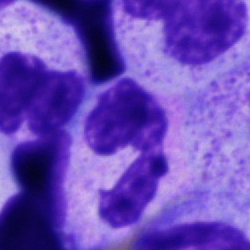 Cell at the center identified as a polymorphonuclear neutrophil.